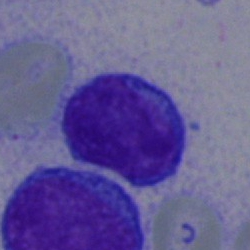Bone marrow smear showing a lymphocyte.